Bone marrow smear — 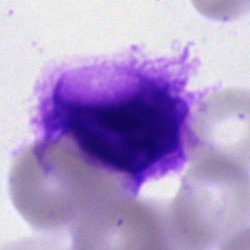

Cell at the center identified as an artefact.